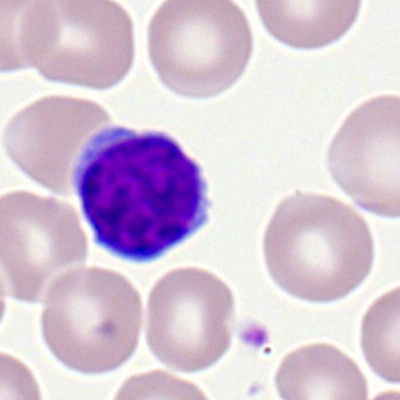
{"cell_type": "lymphocyte"}